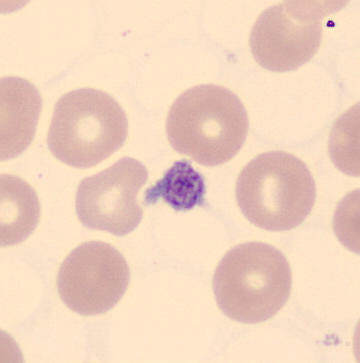 A platelet.